Bone marrow smear: 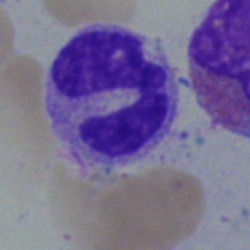

The cell is monocyte.